Bone marrow smear: 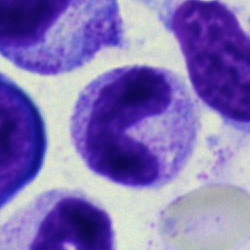 Specimen: bone marrow aspirate smear.
Classification: neutrophil (band).